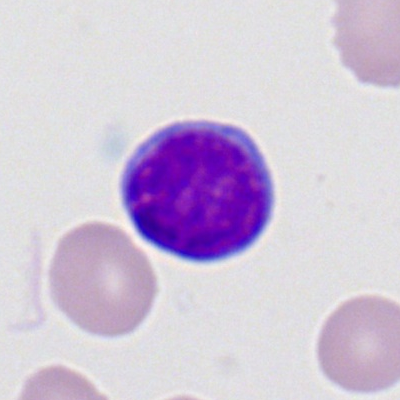 Morphology — lymphocyte.